Bone marrow aspirate smear; Pappenheim-stained: 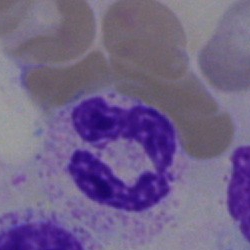 Specimen: bone marrow smear.
Cell: neutrophil (segmented).